Bone marrow aspirate smear: 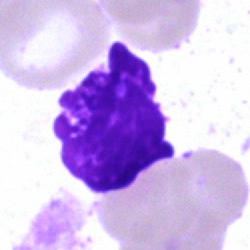Artefact.